Bone marrow aspirate smear.
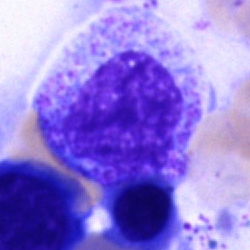 Q: What is shown here?
A: A promyelocyte.